Bone marrow aspirate smear. 250×250. Field centered on one cell
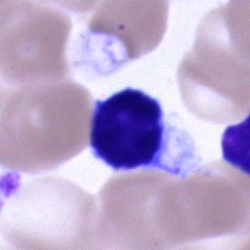
Q: What is the morphological classification of this cell?
A: It is a lymphocyte.